Bone marrow smear. Image size 250×250:
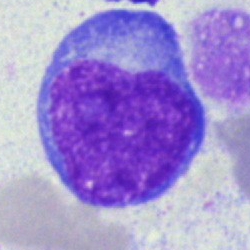 Specimen: bone marrow aspirate smear.
Cell: blast.